Bone marrow smear · MGG-stained.
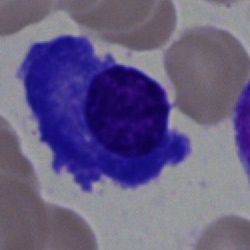
The cell shown is a plasmacyte.